Bone marrow aspirate smear — 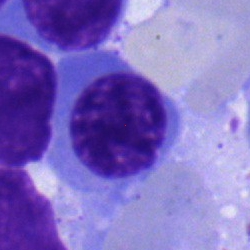

Specimen: bone marrow aspirate smear.
Morphological class: normoblast.
Lineage: erythroid.